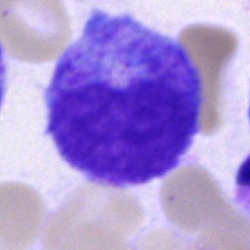 Morphological class — progranulocyte.